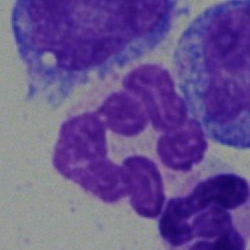Morphology — polymorphonuclear neutrophil.